Bone marrow aspirate smear · 250×250 px · field centered on one cell — 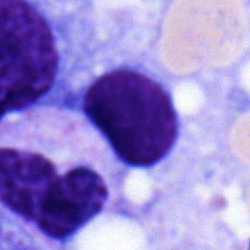
The cell is lymphocyte.